Bone marrow aspirate smear — 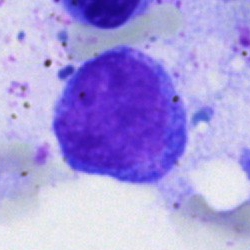 Q: What type of cell is this?
A: It is a lymphocyte.